Bone marrow smear
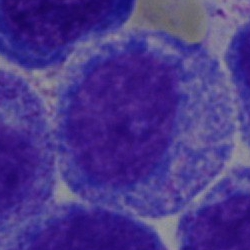

The cell shown is a promyelocyte.